Bone marrow aspirate smear.
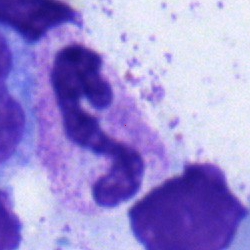
The cell shown is a polymorphonuclear neutrophil.